Bone marrow aspirate smear
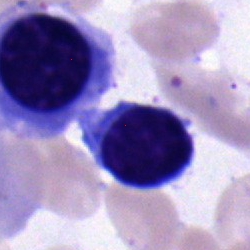

The morphological class is lymphocyte.